Bone marrow smear:
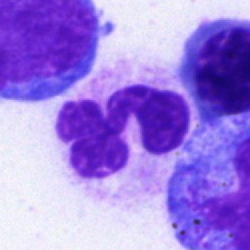 The classification is neutrophil (segmented).